Peripheral blood smear — 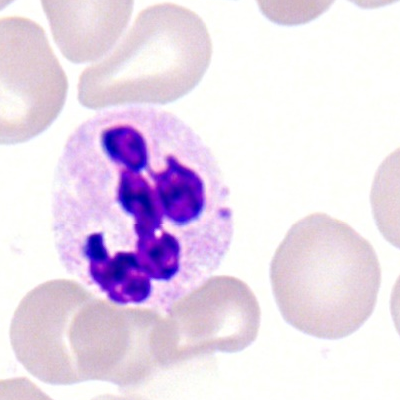The cell shown is a segmented neutrophil.